Bone marrow smear.
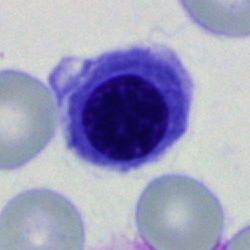 Cell: nucleated red blood cell.